250 by 250 pixels; bone marrow aspirate smear: 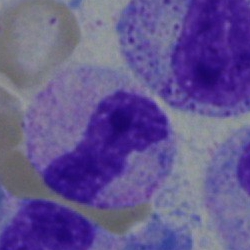Q: Which cell type is shown here?
A: This is a metamyelocyte.